Bone marrow smear.
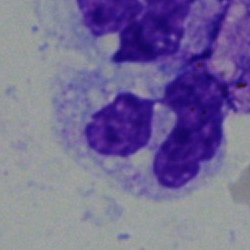 This is a segmented neutrophil.